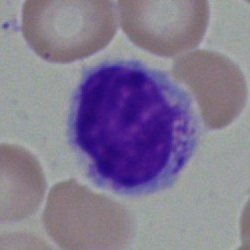

Impression — lymphocyte.